Pappenheim-stained. Bone marrow aspirate smear — 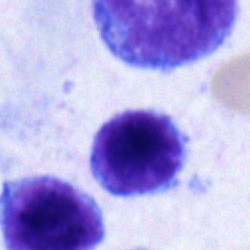 Specimen: bone marrow aspirate smear.
Classification: lymphocyte.